Field centered on one cell; bone marrow aspirate smear.
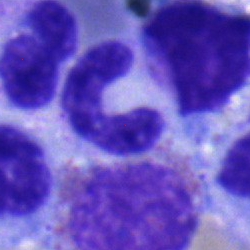

Cell: band-form neutrophil.